Bone marrow smear. May-Grünwald-Giemsa stain. Brightfield, 40× oil-immersion objective:
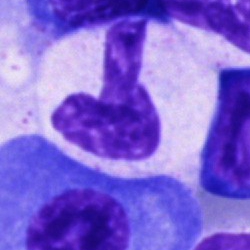
Q: What cell is this?
A: A band-form neutrophil.